Bone marrow aspirate smear. 40× oil immersion. Cell of interest centered in the field — 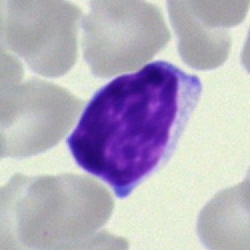The cell is lymphocyte.